Bone marrow smear — 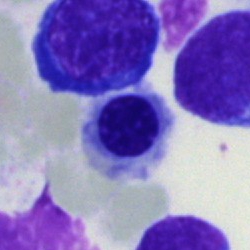 Cell type = nucleated red cell.